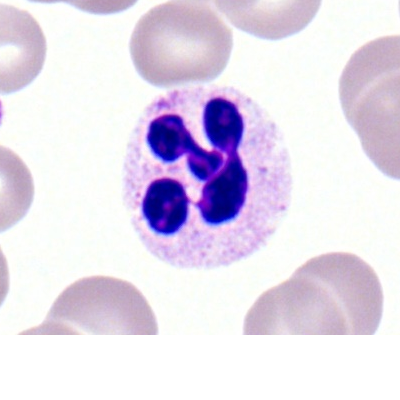
Single-cell crop from a peripheral blood smear: neutrophil (segmented).